Bone marrow aspirate smear · 250×250 — 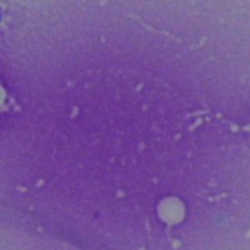

The morphological class is artefact.